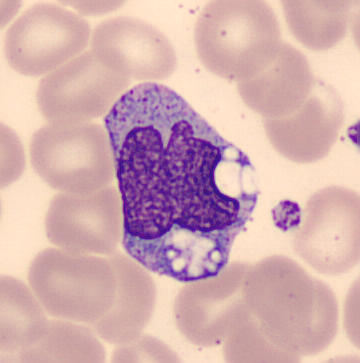Morphology — monocyte.